Peripheral blood film: 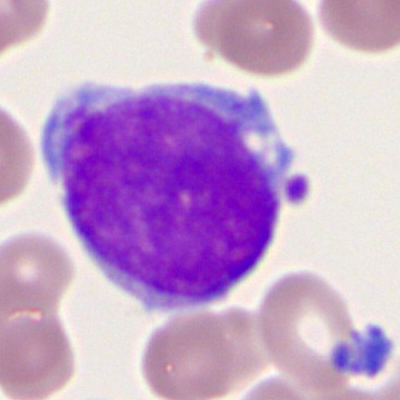

Showing a myeloblast.